Bone marrow smear.
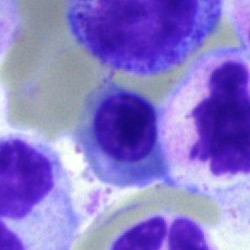

An erythroblast.